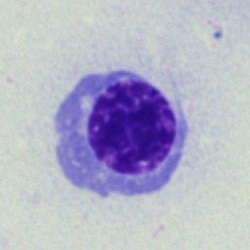
Nucleated red blood cell.